40× oil immersion; bone marrow aspirate smear
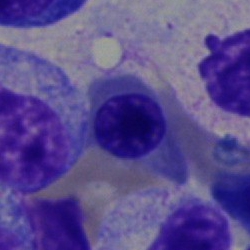
Classification: erythroblast.